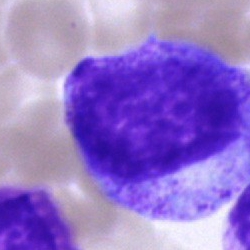

Q: Which cell type is shown here?
A: Progranulocyte.